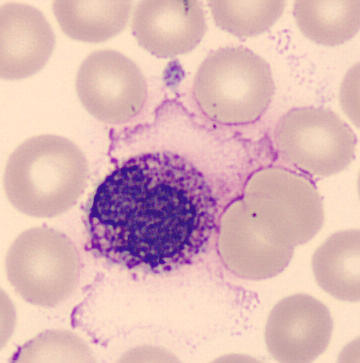 Imaged on a CellaVision DM96 analyser · peripheral blood smear. The morphological class is basophil.